Single-cell crop; bone marrow aspirate smear; 250×250:
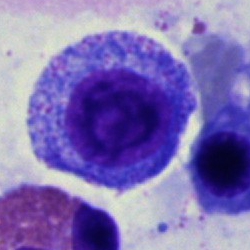 Progranulocyte.